Cell of interest centered in the field. MGG-stained. Bone marrow aspirate smear.
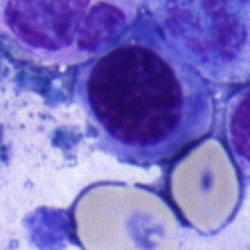An erythroblast.